Romanowsky stain. 400 by 400 pixels. Peripheral blood film:
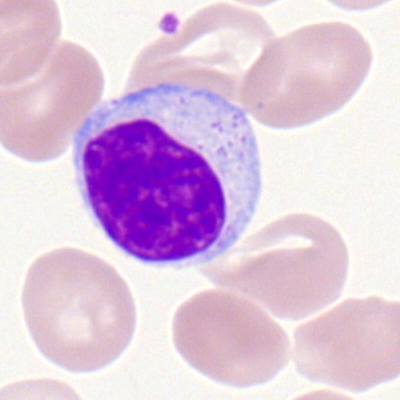

Cell at the center identified as a typical lymphocyte.